Bone marrow aspirate smear. MGG-stained. 40× oil immersion — 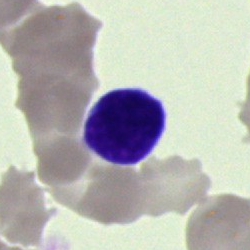Q: What type of cell is this?
A: It is an unidentifiable cell.